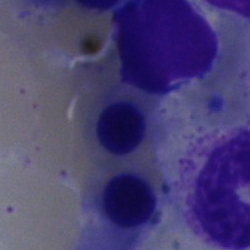Q: Which cell type is shown here?
A: It is a nucleated red blood cell.